Bone marrow aspirate smear — 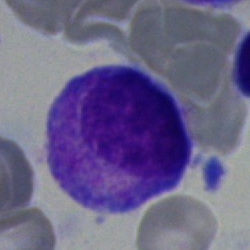

Classification: myelocyte.